Peripheral blood film: 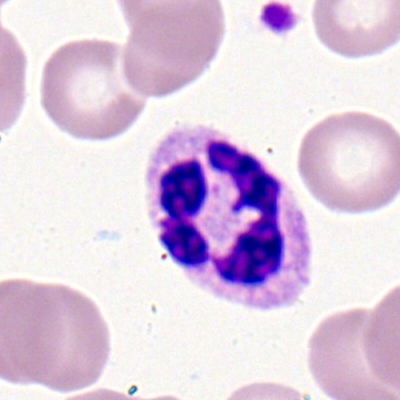

Cell type — polymorphonuclear neutrophil.